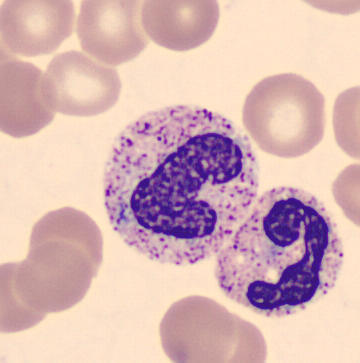
Morphology consistent with a band neutrophil.

Acquisition: Peripheral blood film.